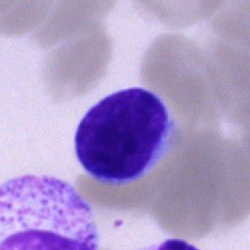Morphology consistent with a lymphocyte.